Bone marrow aspirate smear · May-Grünwald-Giemsa stain — 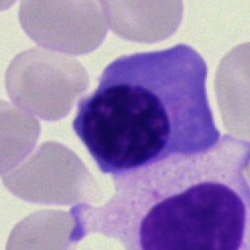
Specimen: bone marrow smear.
Morphological class: normoblast.
Lineage: erythroid.